Field centered on one cell; bone marrow smear — 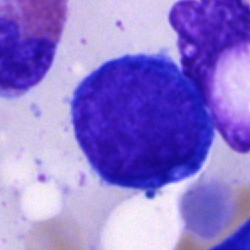

Cell at the center identified as a proerythroblast.